Bone marrow smear: 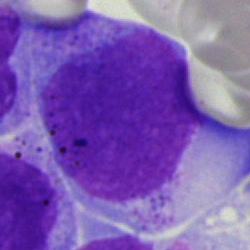

Morphology — blast.